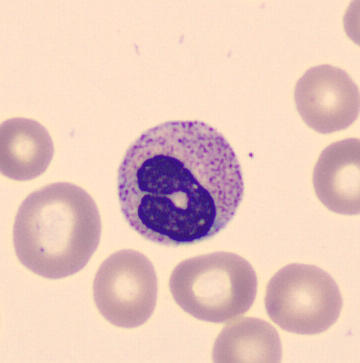
Peripheral blood film.
The morphological class is band-form neutrophil.